Bone marrow smear: 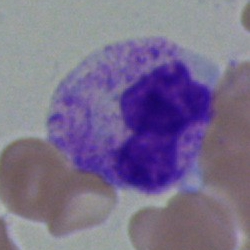
A band neutrophil.